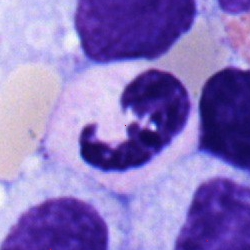A segmented neutrophil.